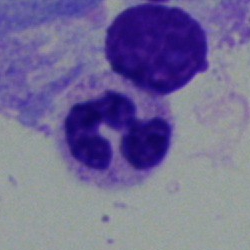

The classification is polymorphonuclear neutrophil.